Image size 250×250; bone marrow aspirate smear; cropped around one cell.
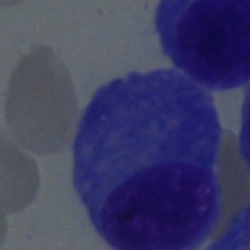

Classification — plasmacyte.